Bone marrow smear. Cell of interest centered in the field. May-Grünwald-Giemsa stain.
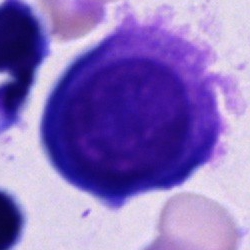Impression → plasma cell.